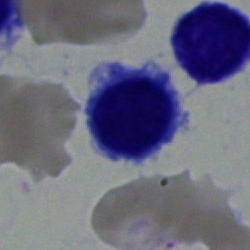

Q: What type of cell is this?
A: Nucleated red blood cell.